Bone marrow smear · 250×250 · MGG-stained: 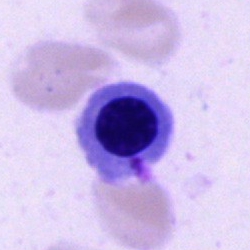
The cell is nucleated red cell.